Bone marrow smear — 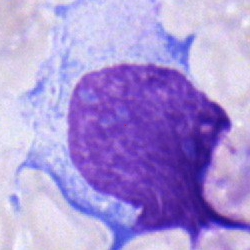 The cell shown is a blast.